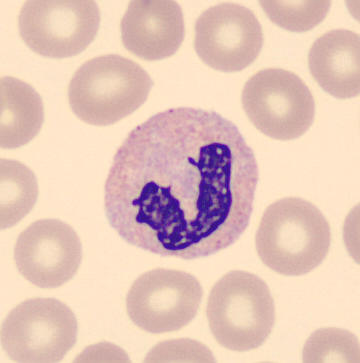 The cell is band-form neutrophil.